Bone marrow smear.
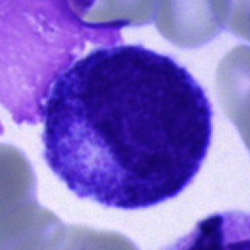 Morphological class = progranulocyte.